Peripheral blood film: 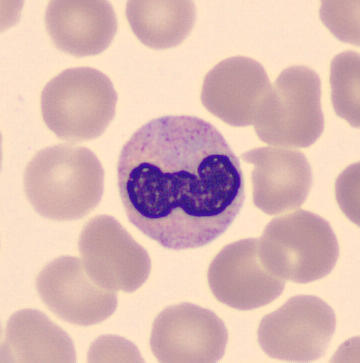
Q: What is this?
A: This is a stab cell.